Bone marrow smear
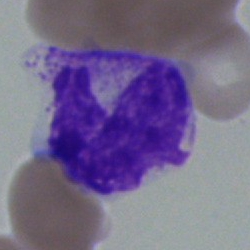
Q: What is the morphological classification of this cell?
A: It is a metamyelocyte.